Bone marrow aspirate smear.
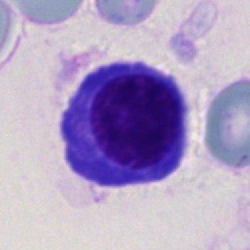
Q: What type of cell is this?
A: Nucleated red cell.